Peripheral blood film — 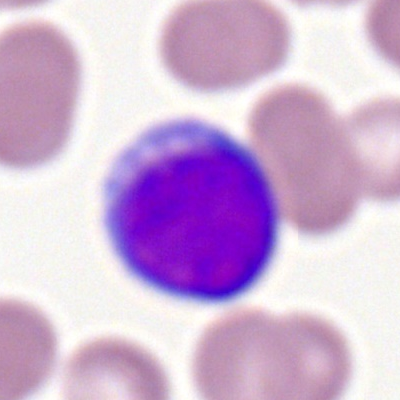
Morphology — myeloid blast.